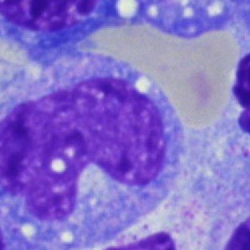
Q: What is the morphological classification of this cell?
A: A monocyte.